Bone marrow aspirate smear; May-Grünwald-Giemsa/Pappenheim stain
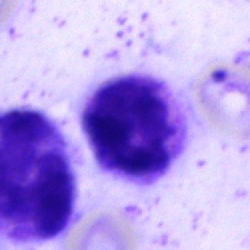
A polymorphonuclear neutrophil.